May-Grünwald-Giemsa stain. 250×250. Bone marrow smear: 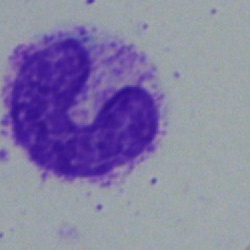 {"cell_type": "neutrophil (band)", "lineage": "myeloid"}